Peripheral blood film. Single-cell crop. M8 digital microscope (Precipoint), 100× oil immersion:
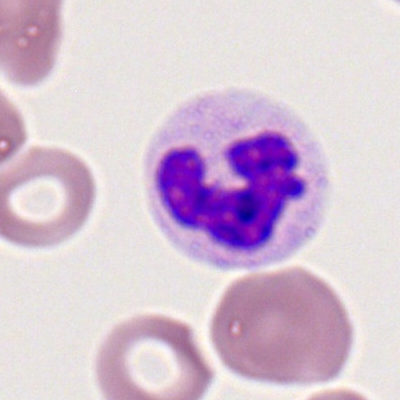Neutrophil (segmented).